Image size 360×363 · peripheral blood film.
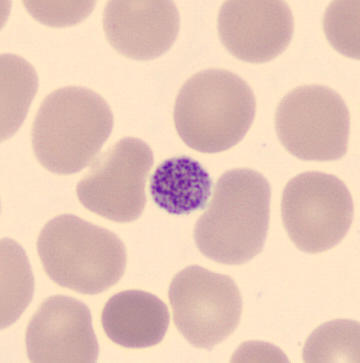 Identified as a platelet.